Bone marrow aspirate smear
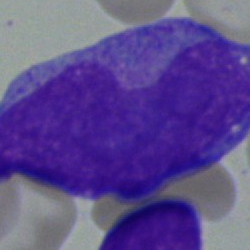Classification — blast cell.